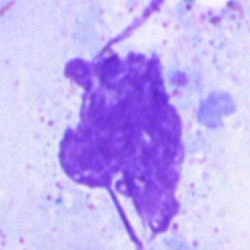Cell type: artifact.